Field centered on one cell. Bone marrow smear — 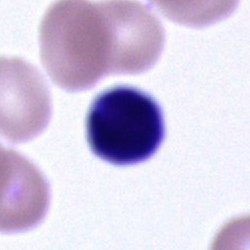
Q: Which cell type is shown here?
A: It is an unidentifiable cell.